Bone marrow aspirate smear.
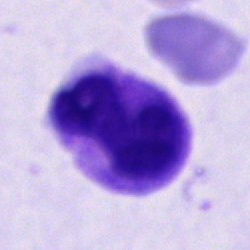

Classification = unidentifiable cell.